Bone marrow aspirate smear · 250×250: 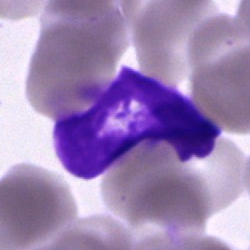
Impression — artifact.